Bone marrow smear.
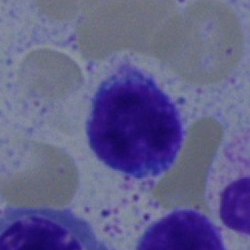

Q: What is the morphological classification of this cell?
A: It is a lymphocyte.